Bone marrow smear · 250×250 · brightfield, 40× oil-immersion objective.
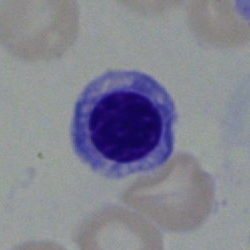Showing a nucleated red cell.